Bone marrow smear.
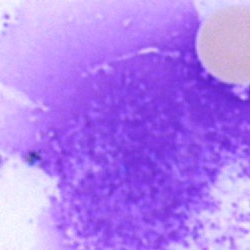

Showing an artefact.